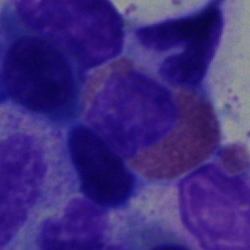 Eosinophilic granulocyte.